Bone marrow aspirate smear · brightfield microscopy, 40× oil immersion.
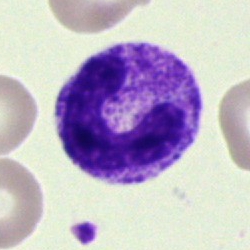 The classification is stab cell.